Bone marrow smear:
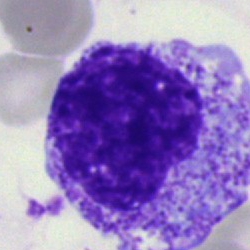{"cell_type": "myelocyte", "lineage": "myeloid"}